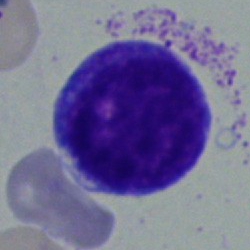{"cell_type": "blast cell"}